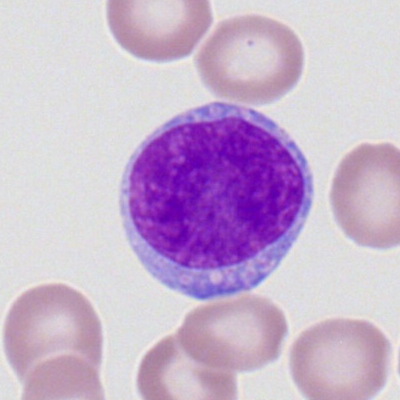 Morphological class — myeloblast.